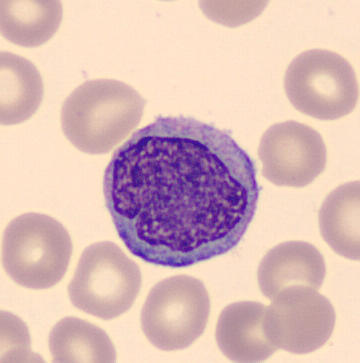

Image: Peripheral blood film.
Showing a monocyte.